Bone marrow aspirate smear.
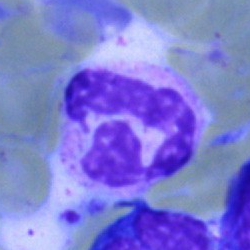

Impression → neutrophil (segmented).